Bone marrow smear · cell of interest centered in the field:
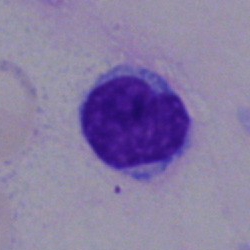 Q: Which cell type is shown here?
A: A lymphocyte.